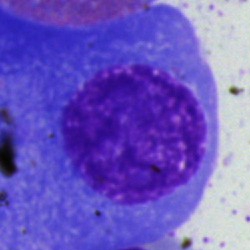

Specimen: bone marrow aspirate smear.
Classification: plasma cell.
Lineage: lymphoid.